250 by 250 pixels; bone marrow smear:
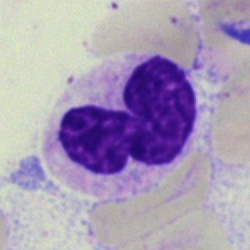Q: What cell is this?
A: It is a band-form neutrophil.